Bone marrow aspirate smear:
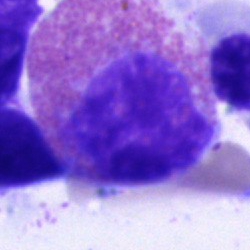
Classification — eosinophil.